Bone marrow aspirate smear — 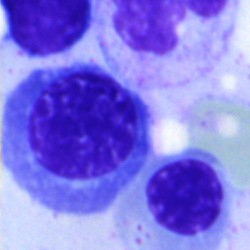 Cell: nucleated red cell.